Bone marrow aspirate smear:
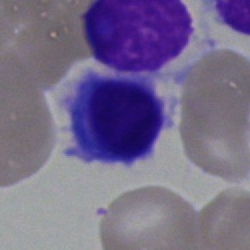

Q: Identify the cell.
A: A plasma cell.